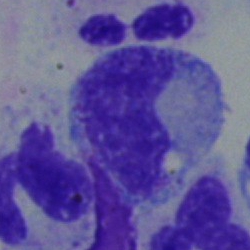Morphology → monocyte.